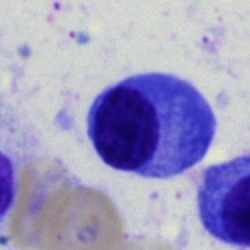 Q: What type of cell is this?
A: This is a plasmacyte.